Peripheral blood smear; 360×363 px.
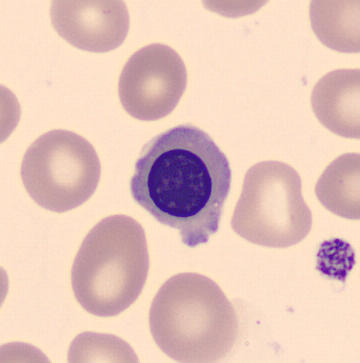
{"cell_type": "erythroblast", "lineage": "erythroid"}